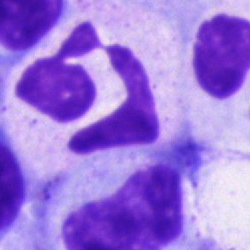Cell type: polymorphonuclear neutrophil.